Bone marrow smear. Brightfield, 40× oil-immersion objective — 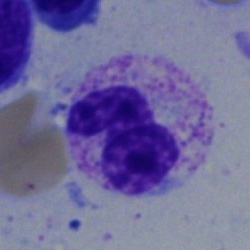

The classification is neutrophil (segmented).